Peripheral blood film; 360 by 363 pixels; CellaVision DM96 digital cell image
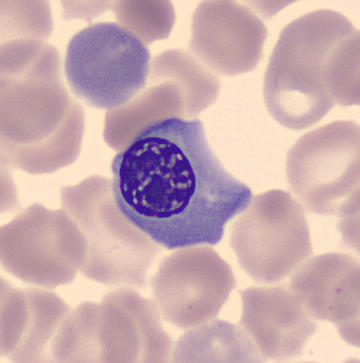 The classification is erythroblast.